Bone marrow smear · May-Grünwald-Giemsa stain.
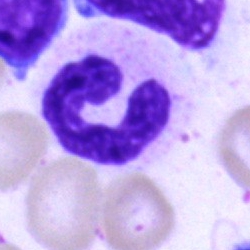

Morphology → stab cell.